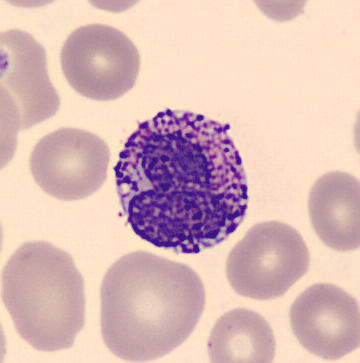Morphology — basophil.